Bone marrow aspirate smear
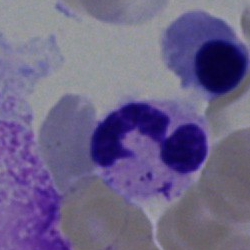Q: What cell is this?
A: Segmented neutrophil.